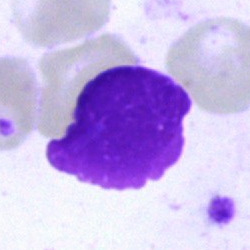

Specimen: bone marrow aspirate smear.
Cell type: artifact.